Bone marrow aspirate smear; MGG-stained; 250×250 — 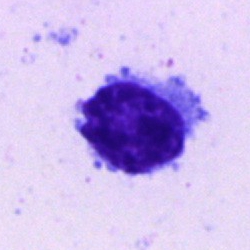
Q: What is the morphological classification of this cell?
A: It is a lymphocyte.